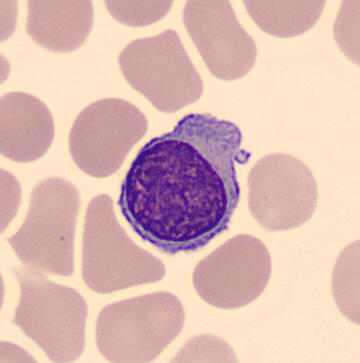
Morphological class = lymphocyte.